Bone marrow aspirate smear · May-Grünwald-Giemsa stain:
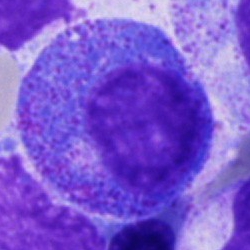

Q: What is the morphological classification of this cell?
A: A progranulocyte.